Peripheral blood film
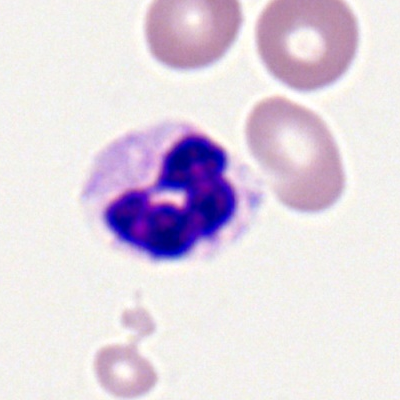Morphological class = polymorphonuclear neutrophil.